Bone marrow aspirate smear.
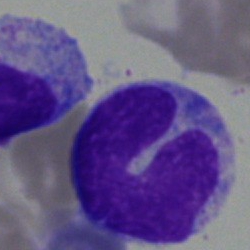

This is a monocyte.